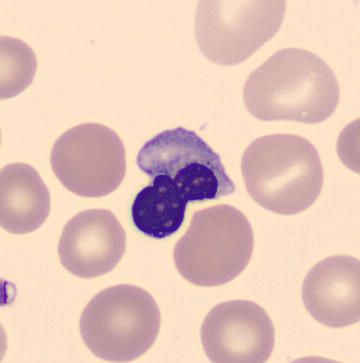 Morphology — normoblast.